Bone marrow aspirate smear: 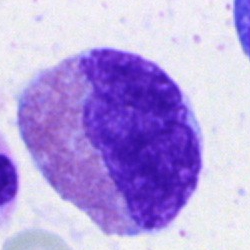

Classification = eosinophilic granulocyte.